Bone marrow aspirate smear:
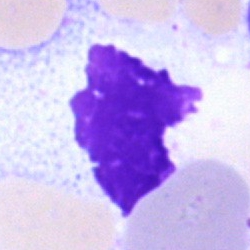 Specimen: bone marrow aspirate smear.
Cell: artifact.